Bone marrow aspirate smear: 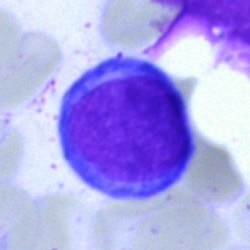Lymphocyte.